250×250 px. Bone marrow smear:
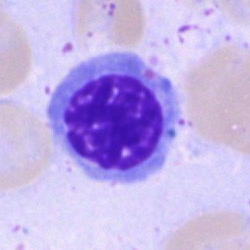 Morphology consistent with a nucleated red cell.